Bone marrow smear:
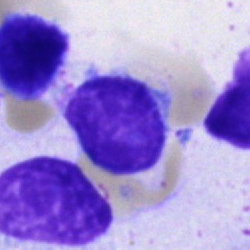

Q: Which cell type is shown here?
A: Lymphocyte.